Bone marrow aspirate smear: 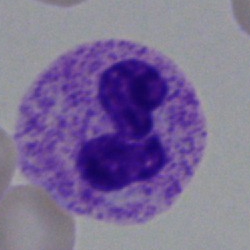Neutrophil (segmented).